Bone marrow aspirate smear.
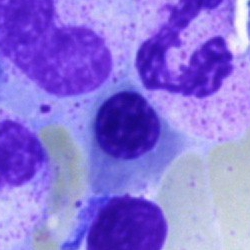Q: What is the morphological classification of this cell?
A: It is an erythroblast.